Peripheral blood film — 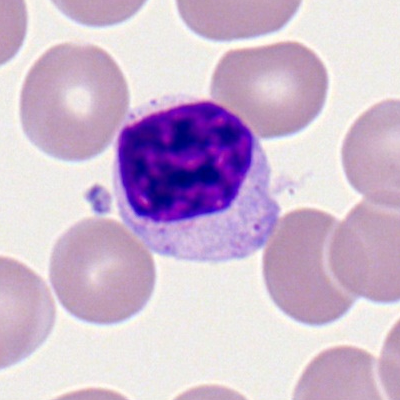 Specimen: peripheral blood film.
Cell type: typical lymphocyte.
Lineage: lymphoid.